Bone marrow smear: 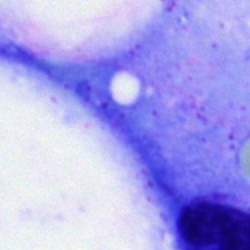Morphology — artifact.